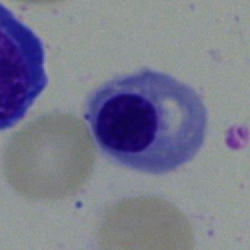

The classification is erythroblast.